Pappenheim-stained. 250×250. Bone marrow aspirate smear.
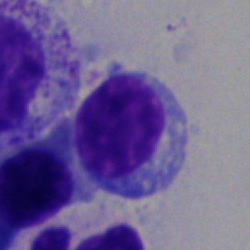

Q: Which cell type is shown here?
A: A lymphocyte.